Bone marrow smear. Single-cell crop. 250×250 — 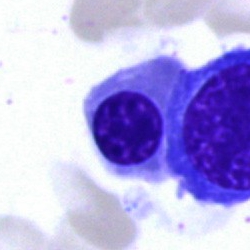
{"cell_type": "erythroblast"}